Bone marrow aspirate smear; 40× objective, oil immersion — 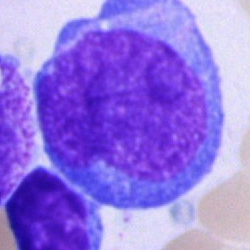 Morphological class = blast cell.